250×250 px. Bone marrow smear — 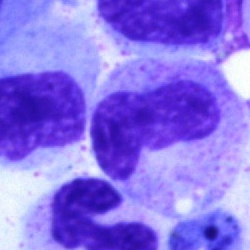

Morphology consistent with a band neutrophil.